Bone marrow aspirate smear: 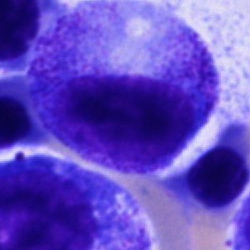 Cell at the center identified as a progranulocyte.